Bone marrow aspirate smear.
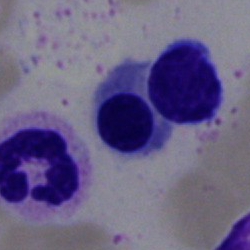
Specimen: bone marrow smear.
Cell: normoblast.
Lineage: erythroid.